40× oil immersion. Bone marrow aspirate smear:
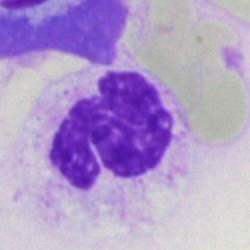
Morphology → segmented neutrophil.